100× oil immersion; peripheral blood smear — 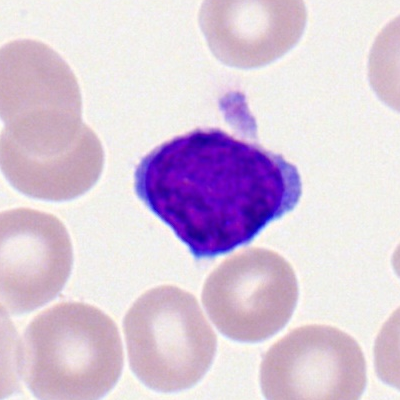
Impression — typical lymphocyte.